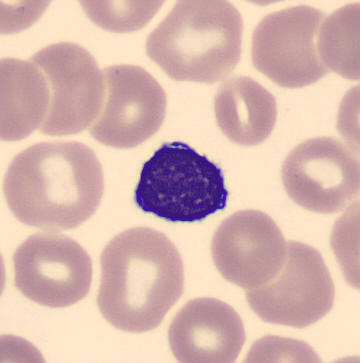Cell type — lymphocyte.